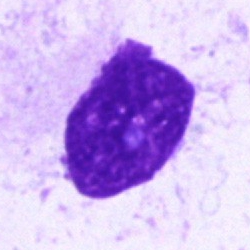Morphological class — artefact.